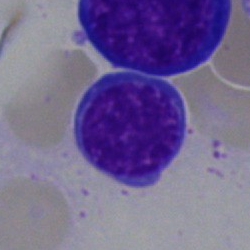
Nucleated red blood cell.